Single-cell crop. Bone marrow smear — 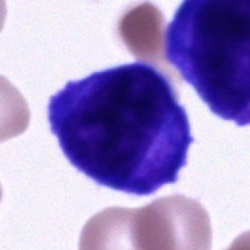

This is an unidentifiable cell.